Peripheral blood film. 100× objective, oil immersion.
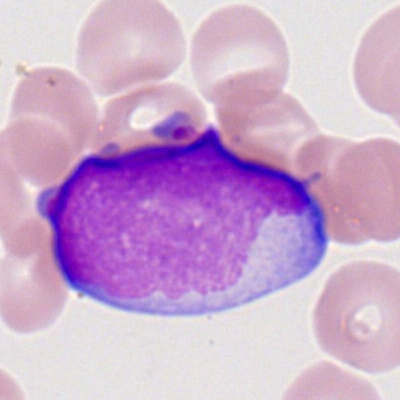Morphology — myeloblast.